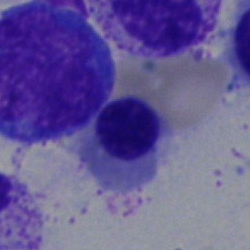Q: What cell is this?
A: It is a nucleated red cell.